Brightfield, 40× oil-immersion objective; bone marrow smear — 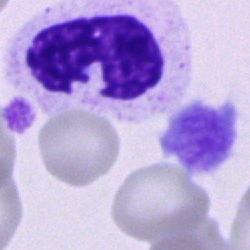

Morphological class — neutrophil (segmented).